Pappenheim-stained. Bone marrow aspirate smear. 250×250.
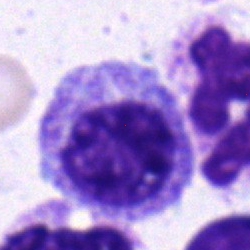 Morphology → myelocyte.